Bone marrow smear. May-Grünwald-Giemsa stain:
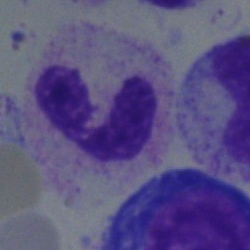 Cell type: polymorphonuclear neutrophil.